Bone marrow aspirate smear; single-cell crop
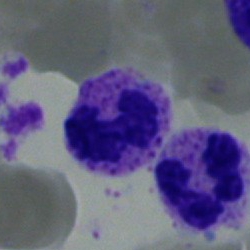Classification = segmented neutrophil.